40× objective, oil immersion · bone marrow aspirate smear · May-Grünwald-Giemsa/Pappenheim stain:
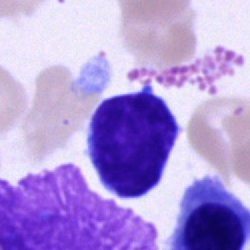 Showing an unidentifiable cell.